Pappenheim-stained; bone marrow aspirate smear — 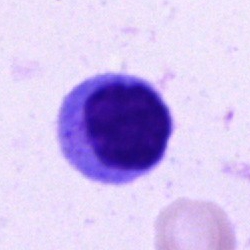Cell type = lymphocyte.